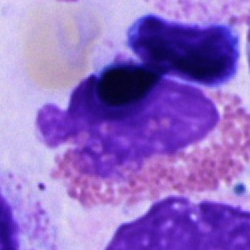
The cell shown is an eosinophil.